Bone marrow smear:
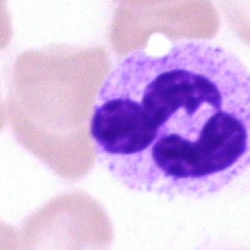
The cell type is segmented neutrophil.